Bone marrow smear:
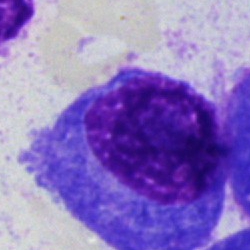

Plasmacyte.